Brightfield microscopy, 40× oil immersion; bone marrow aspirate smear
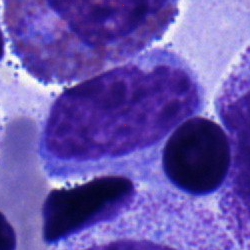

Specimen: bone marrow smear.
Cell: monocyte.